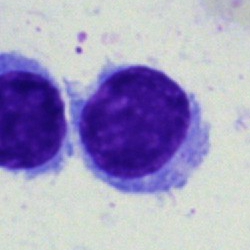A lymphocyte.